Bone marrow aspirate smear: 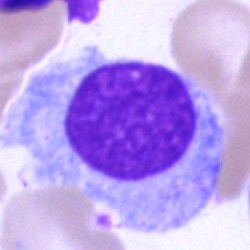Morphological class: plasma cell.